Bone marrow aspirate smear
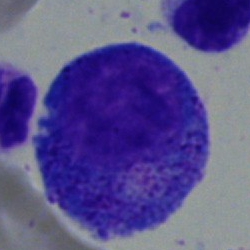

Morphology consistent with a promyelocyte.